Peripheral blood smear; 100× oil immersion; cell of interest centered in the field — 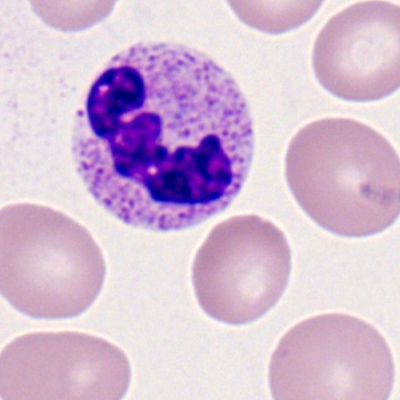
Morphology → polymorphonuclear neutrophil.